Single-cell crop. Brightfield, 40× oil-immersion objective. Bone marrow aspirate smear.
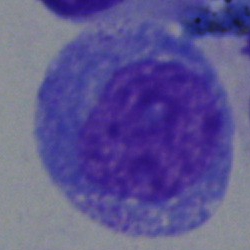 Cell at the center identified as a myelocyte.